Field centered on one cell; bone marrow aspirate smear — 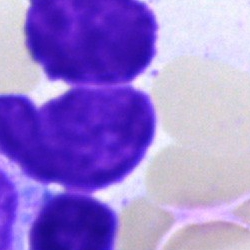
Impression → artefact.